Bone marrow smear:
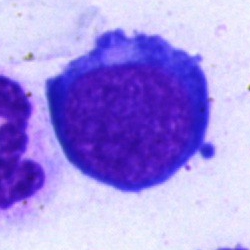
This is a normoblast.